Bone marrow aspirate smear · cropped around one cell · May-Grünwald-Giemsa/Pappenheim stain: 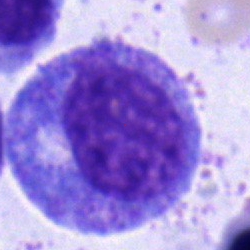
Q: What is shown here?
A: A promyelocyte.